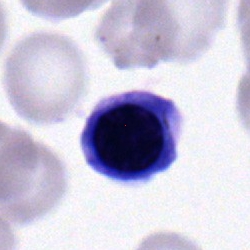
The cell shown is a normoblast.